MGG-stained · bone marrow smear · cropped around one cell
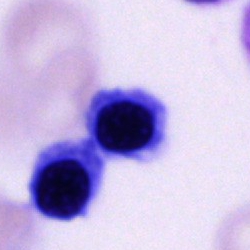
Classification — nucleated red cell.